Bone marrow aspirate smear
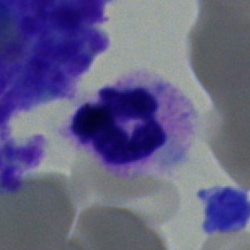

Impression — neutrophil (segmented).